Bone marrow smear.
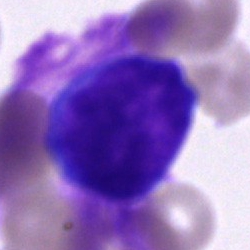Morphology → unidentifiable cell.